Bone marrow aspirate smear — 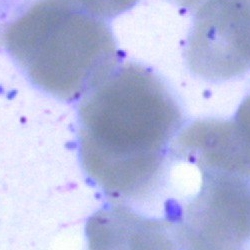Impression — artifact.